Bone marrow smear: 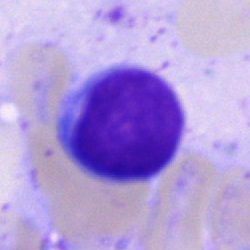

Morphology → blast.